Bone marrow aspirate smear. 250 by 250 pixels. 40× objective, oil immersion — 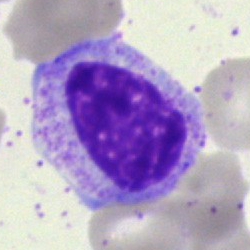
Showing a myelocyte.